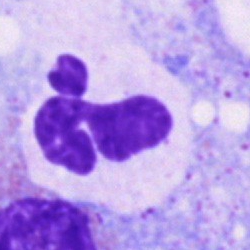A polymorphonuclear neutrophil.